Bone marrow smear. Brightfield, 40× oil-immersion objective — 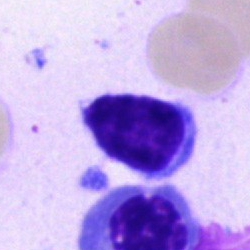
{"cell_type": "lymphocyte"}